Cropped around one cell · bone marrow smear:
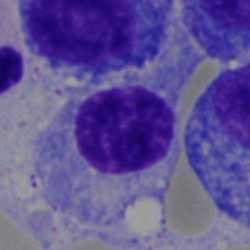Specimen: bone marrow aspirate smear.
Cell: unidentifiable cell.